Field centered on one cell; bone marrow smear.
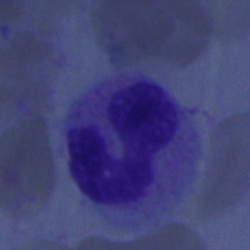 {"cell_type": "neutrophil (band)", "lineage": "myeloid"}